Bone marrow aspirate smear; single-cell crop.
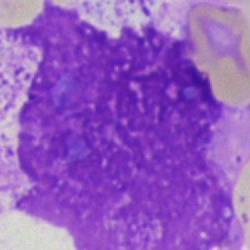

An artifact.